250 by 250 pixels; bone marrow smear: 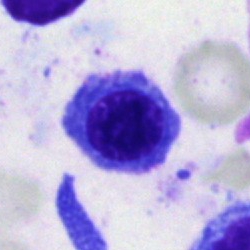

Showing a nucleated red cell.